Bone marrow aspirate smear: 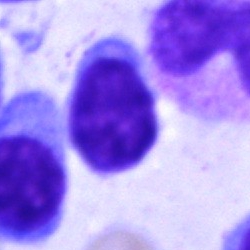 A lymphocyte.